Bone marrow aspirate smear; Pappenheim-stained — 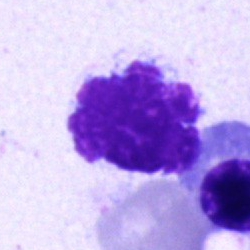

The cell shown is an artefact.